Bone marrow aspirate smear — 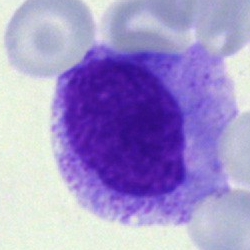

The cell is myelocyte.